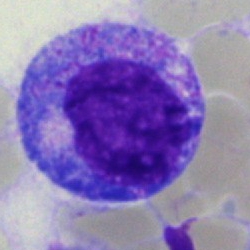Morphology → promyelocyte.